250×250 · field centered on one cell · bone marrow smear: 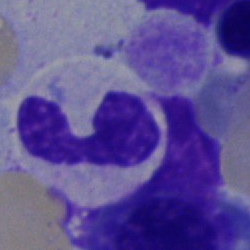Morphology consistent with a band-form neutrophil.